Bone marrow smear — 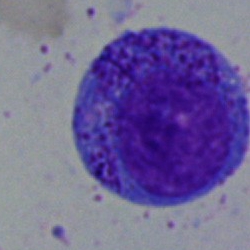Morphology → progranulocyte.